Bone marrow smear: 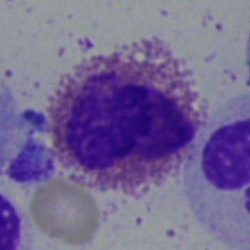{"cell_type": "eosinophil", "lineage": "myeloid"}